Cell of interest centered in the field; bone marrow aspirate smear
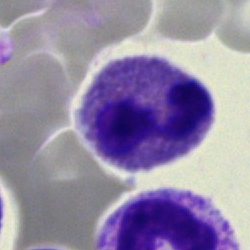
Neutrophil (segmented).